Brightfield, 40× oil-immersion objective · bone marrow aspirate smear: 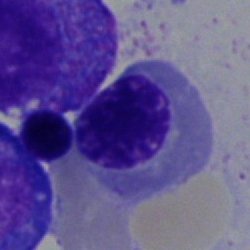Showing a nucleated red blood cell.